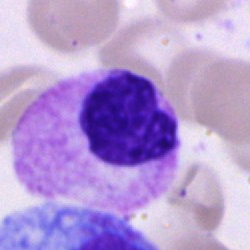 A segmented neutrophil.